Single-cell crop; bone marrow smear
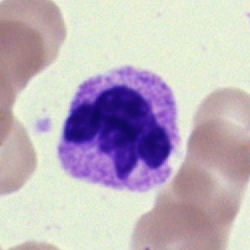

Specimen: bone marrow smear.
Classification: neutrophil (segmented).